Peripheral blood smear
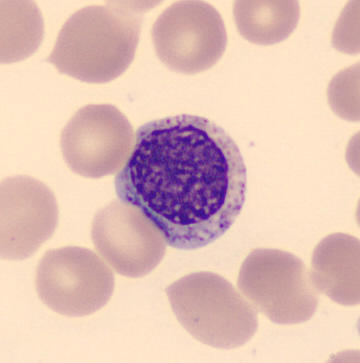Q: Identify the cell.
A: Myelocyte.